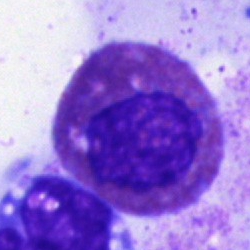Cell: eosinophilic granulocyte.